Bone marrow aspirate smear.
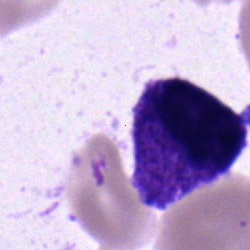Q: What type of cell is this?
A: This is a blast.